250×250. Pappenheim-stained. Bone marrow smear — 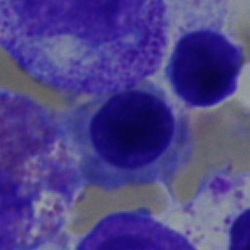

This is a nucleated red blood cell.